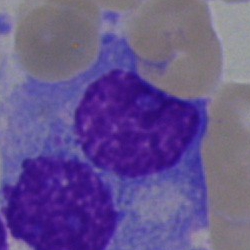
Impression — plasmacyte.